100× oil immersion; Romanowsky-stained; peripheral blood film: 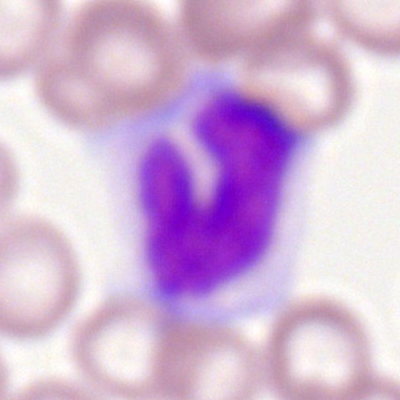

Specimen: peripheral blood film.
Morphological class: monocyte.
Lineage: myeloid.